40× objective, oil immersion. Bone marrow aspirate smear: 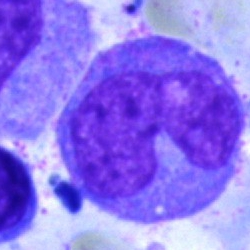Cell: monocyte.